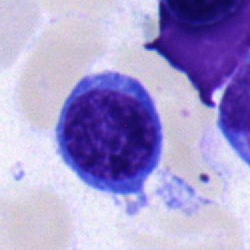
Q: What is shown here?
A: Lymphocyte.